Peripheral blood smear — 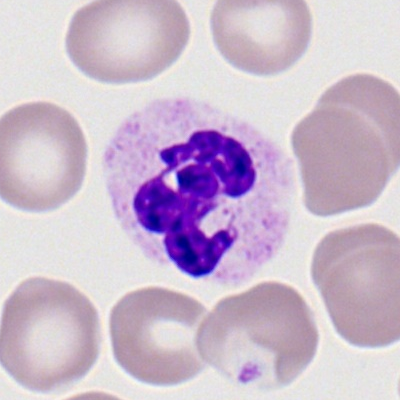 Cell type = segmented neutrophil.